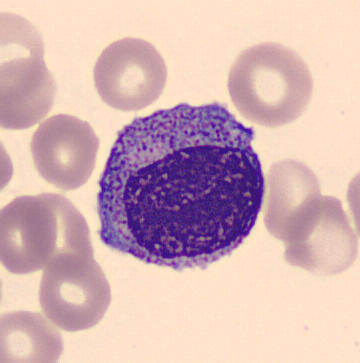
Morphology consistent with a promyelocyte.